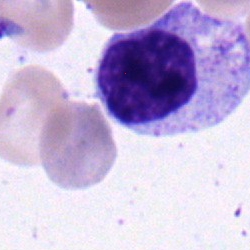Morphological class = myelocyte.